Bone marrow aspirate smear · 40× objective, oil immersion · 250×250 px:
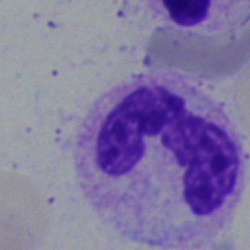

A band-form neutrophil.